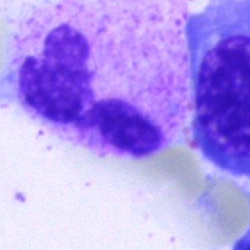
A polymorphonuclear neutrophil on a bone marrow smear.